Bone marrow aspirate smear — 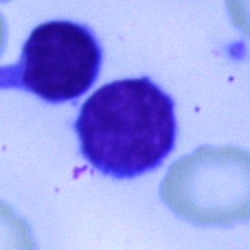 Q: What cell is this?
A: It is a lymphocyte.